Brightfield microscopy, 40× oil immersion; bone marrow aspirate smear: 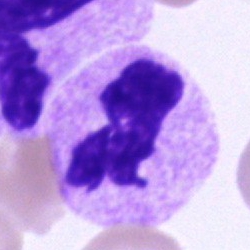

Specimen: bone marrow aspirate smear.
Morphological class: neutrophil (segmented).
Lineage: myeloid.